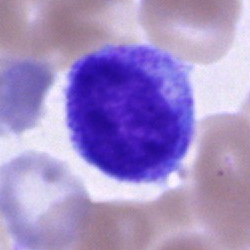

Single-cell crop from a bone marrow smear: promyelocyte.